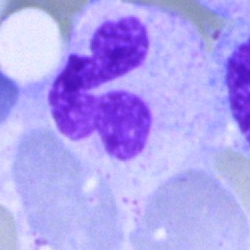Cell at the center identified as a polymorphonuclear neutrophil.